Bone marrow smear · 250 by 250 pixels · field centered on one cell
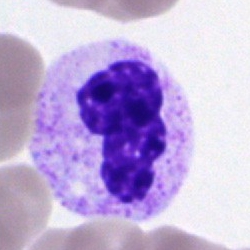

Q: What type of cell is this?
A: It is a polymorphonuclear neutrophil.